Bone marrow aspirate smear
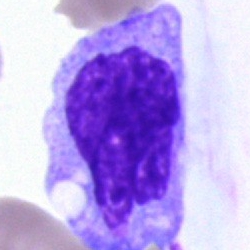Morphological class — monocyte.